Bone marrow aspirate smear:
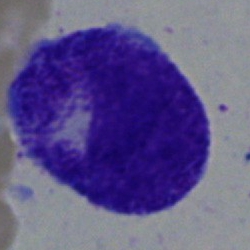Specimen: bone marrow smear.
Cell: progranulocyte.
Lineage: myeloid.